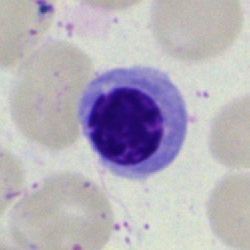
Bone marrow aspirate smear, cell at the center — nucleated red blood cell.